Cropped around one cell · bone marrow aspirate smear:
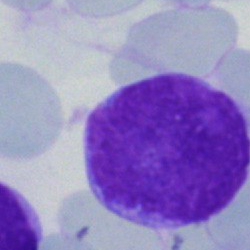Q: What cell is this?
A: It is a blast.